Bone marrow smear; cropped around one cell; 40× objective, oil immersion:
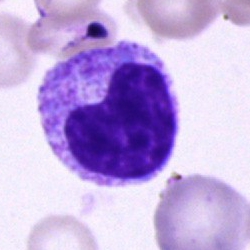 Morphology → metamyelocyte.